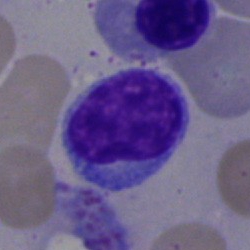 Cell: lymphocyte.